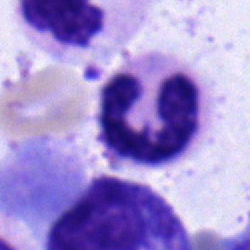 The morphological class is polymorphonuclear neutrophil.